Bone marrow smear — 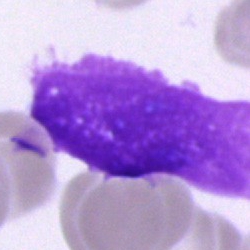 Q: What is shown here?
A: It is an artefact.